Bone marrow smear: 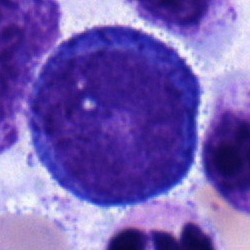
Cell type: pronormoblast.